Bone marrow smear:
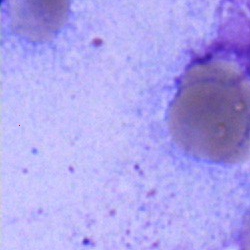Specimen: bone marrow aspirate smear.
Classification: metamyelocyte.
Lineage: myeloid.